Bone marrow smear:
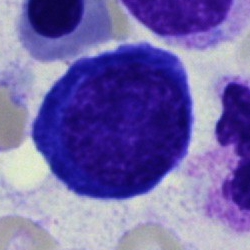

Morphological class = normoblast.